Bone marrow aspirate smear — 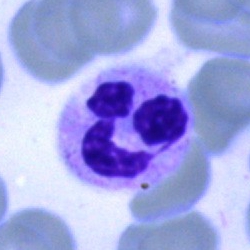 Cell at the center identified as a neutrophil (segmented).